Bone marrow aspirate smear · 250 by 250 pixels · May-Grünwald-Giemsa/Pappenheim stain — 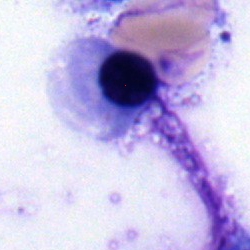
Specimen: bone marrow aspirate smear.
Cell type: nucleated red cell.
Lineage: erythroid.